Peripheral blood smear:
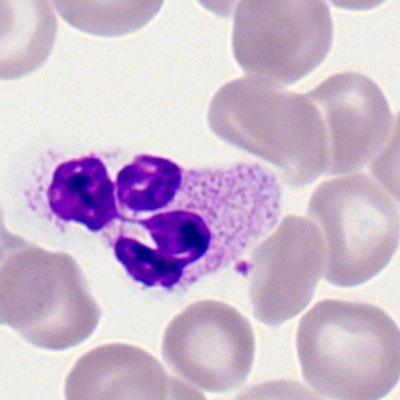
Cell at the center identified as a neutrophil (segmented).